Bone marrow aspirate smear:
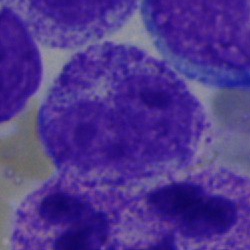The cell shown is a metamyelocyte.